Bone marrow aspirate smear
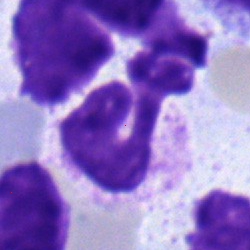

Q: What is shown here?
A: A neutrophil (segmented).